Peripheral blood smear · 360 by 363 pixels: 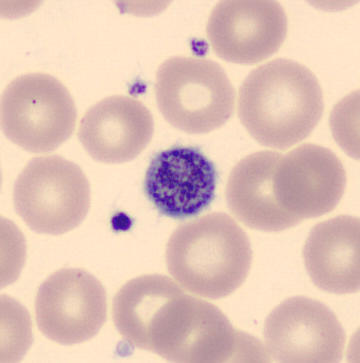

Cell type = platelet.